Bone marrow aspirate smear: 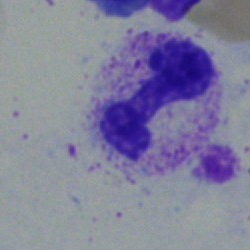

Cell at the center identified as a polymorphonuclear neutrophil.